Bone marrow aspirate smear — 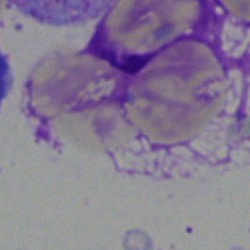
An artifact.